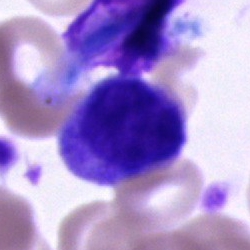
Q: Which cell type is shown here?
A: It is an unidentifiable cell.